Bone marrow aspirate smear
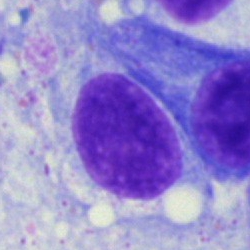 Q: Identify the cell.
A: It is a lymphocyte.